May-Grünwald-Giemsa stain · bone marrow aspirate smear.
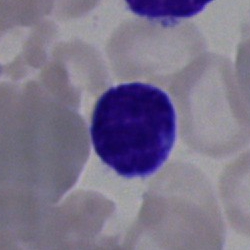

A lymphocyte.